Bone marrow smear.
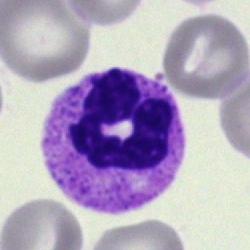 Q: Identify the cell.
A: Neutrophil (segmented).